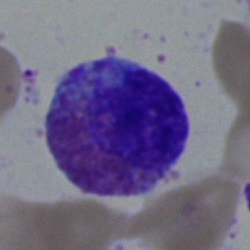

Classification = eosinophilic granulocyte.